Bone marrow aspirate smear:
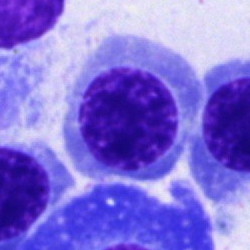 Q: What cell is this?
A: It is an erythroblast.